Bone marrow aspirate smear. Pappenheim-stained: 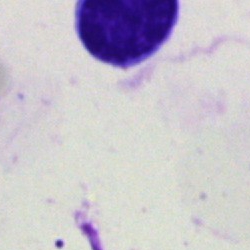
The classification is lymphocyte.